Pappenheim-stained; 250×250; bone marrow aspirate smear: 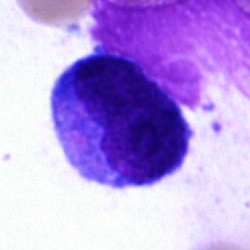 Specimen: bone marrow aspirate smear.
Cell: blast cell.